MGG-stained · bone marrow aspirate smear: 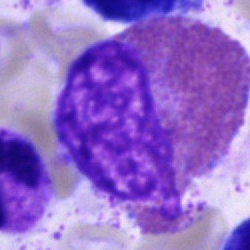Morphology consistent with an eosinophilic granulocyte.